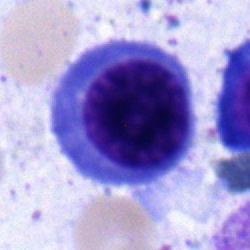

Nucleated red cell.